Bone marrow smear; single-cell crop; 250 by 250 pixels
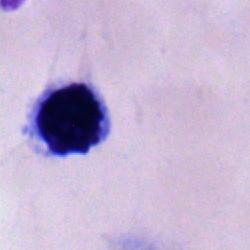 Showing a nucleated red blood cell.